Cropped around one cell. Bone marrow smear:
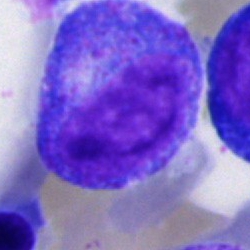

The cell is promyelocyte.